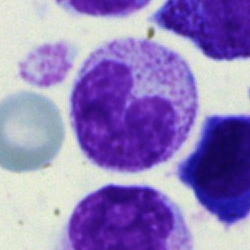

Specimen: bone marrow aspirate smear.
Classification: neutrophil (band).
Lineage: myeloid.